Bone marrow smear.
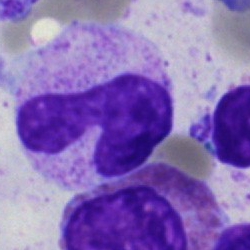 Q: What is the morphological classification of this cell?
A: Band neutrophil.